Bone marrow smear: 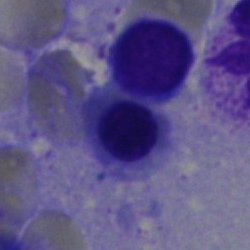
Cell type — erythroblast.